400×400. Romanowsky-stained. Peripheral blood film
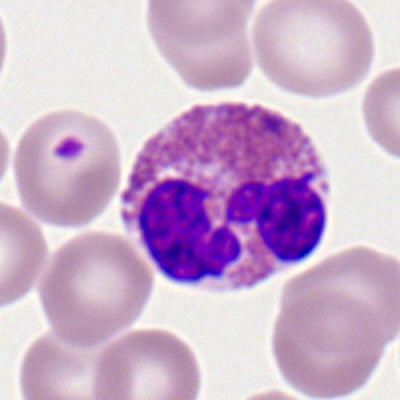Cell type = eosinophilic granulocyte.